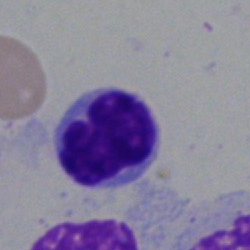 Q: What is shown here?
A: A lymphocyte.